Bone marrow smear; cell of interest centered in the field: 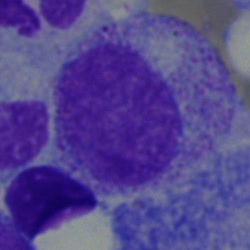 The cell shown is a myelocyte.